Bone marrow smear.
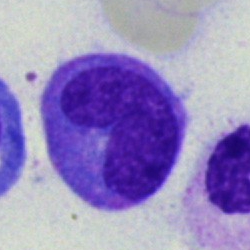Morphology → monocyte.